Bone marrow aspirate smear: 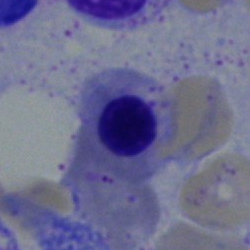 Morphology → nucleated red cell.